Bone marrow aspirate smear:
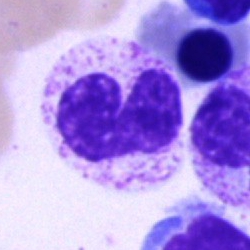
Classification — neutrophil (segmented).